Bone marrow aspirate smear.
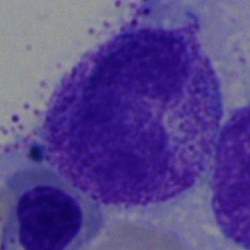

The cell type is metamyelocyte.